Bone marrow smear
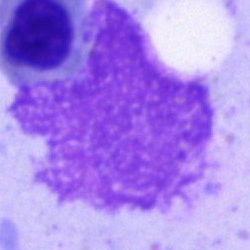
An artefact.